Bone marrow aspirate smear: 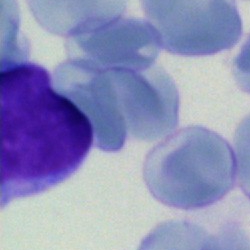 Showing a blast.